May-Grünwald-Giemsa stain. Bone marrow smear.
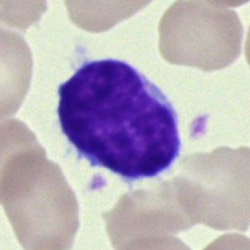 Classification = lymphocyte.